Bone marrow aspirate smear — 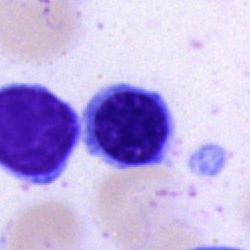

Specimen: bone marrow smear.
Cell: nucleated red blood cell.